Bone marrow aspirate smear. 250×250 px — 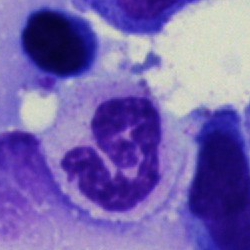Polymorphonuclear neutrophil.